Bone marrow smear.
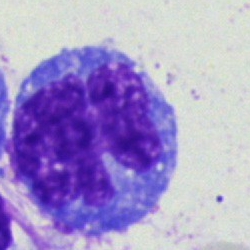

Morphology → monocyte.